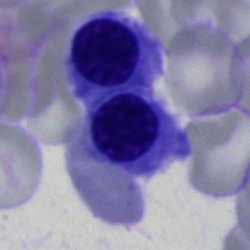
Morphology consistent with a normoblast.